Bone marrow smear — 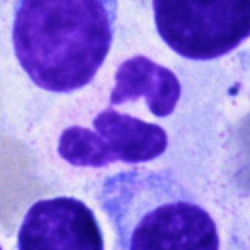Classification — neutrophil (segmented).